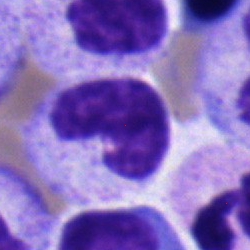 Q: Identify the cell.
A: This is a metamyelocyte.